Bone marrow aspirate smear; single-cell crop: 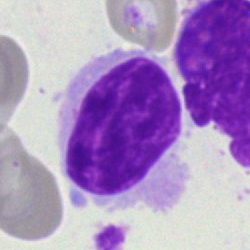

Morphology → lymphocyte.